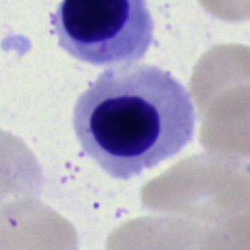
Morphological class = nucleated red cell.